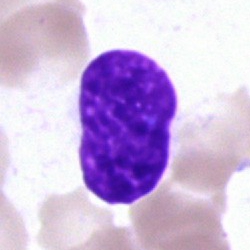Cell: artifact.